Bone marrow smear.
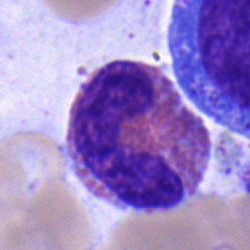

Showing an eosinophilic granulocyte.